Bone marrow aspirate smear — 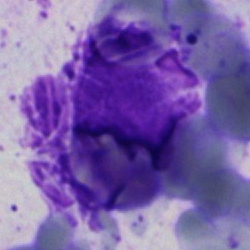Q: What is shown here?
A: Artifact.